Bone marrow aspirate smear · 250 by 250 pixels
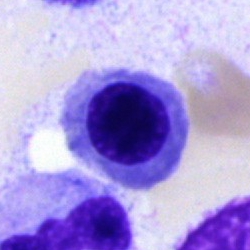
Q: What type of cell is this?
A: A normoblast.